Bone marrow smear:
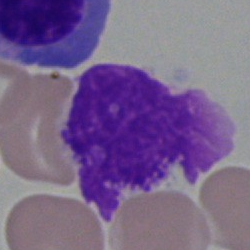Specimen: bone marrow smear.
Classification: artifact.